Bone marrow aspirate smear. Cell of interest centered in the field:
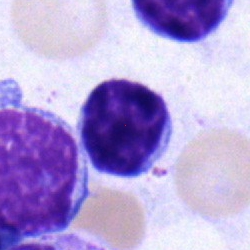Morphology → lymphocyte.